Brightfield microscopy, 40× oil immersion · MGG-stained · bone marrow smear — 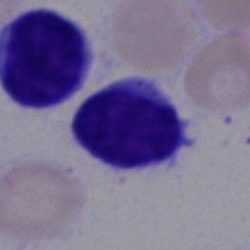

Cell at the center identified as a lymphocyte.